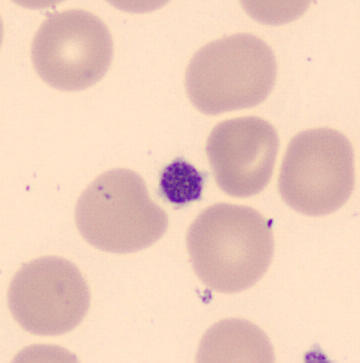

Thrombocyte.

Image: MGG-stained; imaged on a CellaVision DM96 analyser; peripheral blood film.